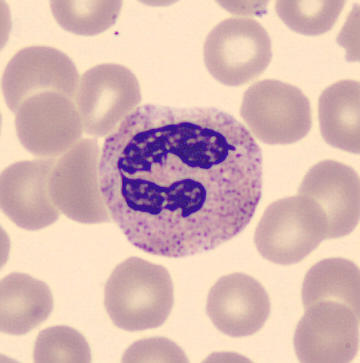 {"cell_type": "polymorphonuclear neutrophil", "lineage": "myeloid"}